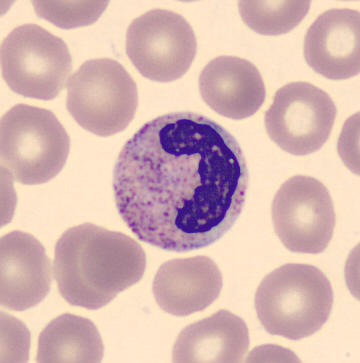 Identified as a segmented neutrophil.